Bone marrow aspirate smear.
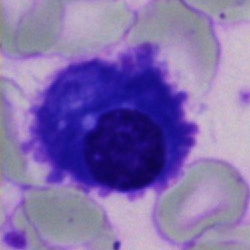 Q: What type of cell is this?
A: This is a plasma cell.